Bone marrow aspirate smear:
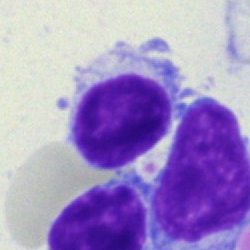 Classification = lymphocyte.